Bone marrow aspirate smear
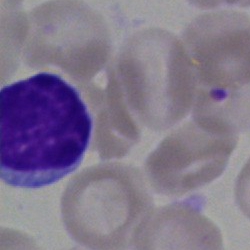
Impression — lymphocyte.